Bone marrow aspirate smear.
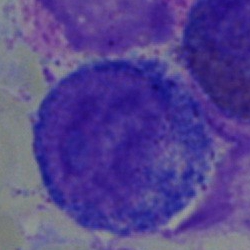 Specimen: bone marrow smear.
Cell: promyelocyte.
Lineage: myeloid.